Bone marrow aspirate smear; brightfield, 40× oil-immersion objective; 250×250 px:
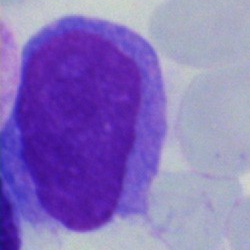
Morphology → blast.